40× objective, oil immersion · bone marrow smear
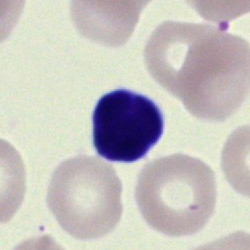Cell type: lymphocyte.